May-Grünwald-Giemsa/Pappenheim stain; bone marrow aspirate smear — 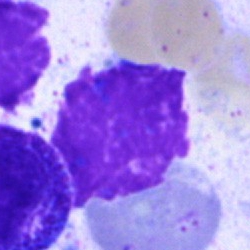

This is an artifact.